Bone marrow aspirate smear; May-Grünwald-Giemsa stain
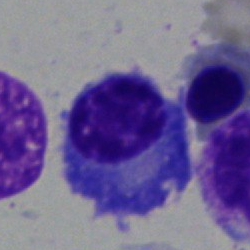Impression → plasmacyte.